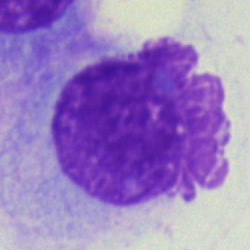
This is an artefact.